Bone marrow aspirate smear:
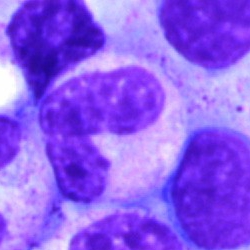
Showing a polymorphonuclear neutrophil.